Cropped around one cell · bone marrow smear · 250×250 px — 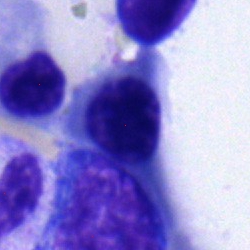
Cell type = erythroblast.